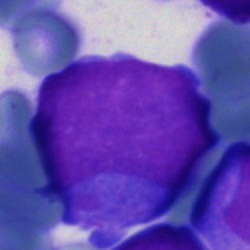
Bone marrow aspirate smear, cell at the center — blast.